Bone marrow smear:
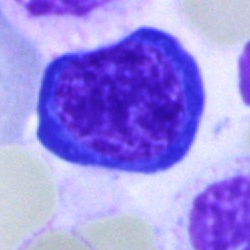

An erythroblast.